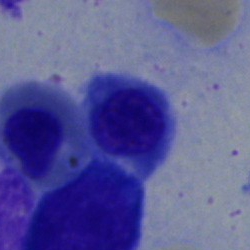 Erythroblast.